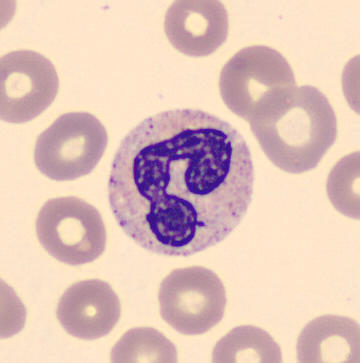The cell shown is a polymorphonuclear neutrophil.